Bone marrow smear; 250×250 px; 40× oil immersion:
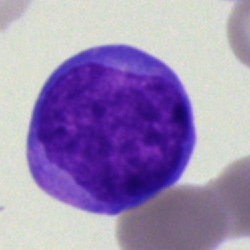

Q: What cell is this?
A: A blast cell.